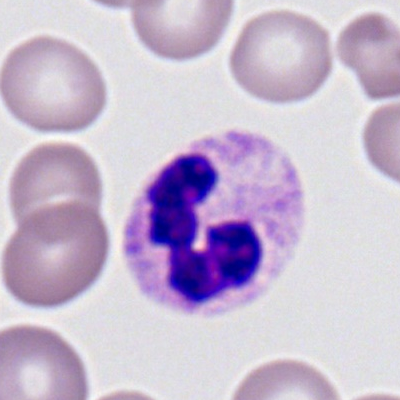

Q: Which cell type is shown here?
A: Neutrophil (segmented).